Bone marrow smear
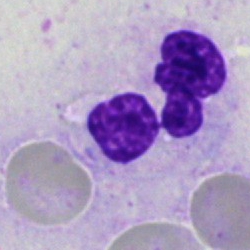

Morphology consistent with a neutrophil (segmented).